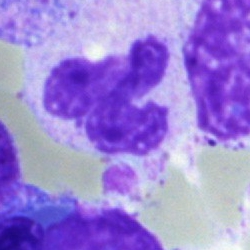 Q: What is shown here?
A: Segmented neutrophil.